Bone marrow aspirate smear — 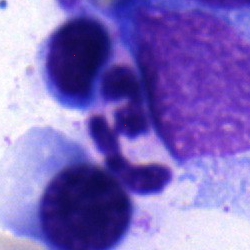

Q: What is the morphological classification of this cell?
A: It is a polymorphonuclear neutrophil.